Bone marrow aspirate smear; 250×250 px; Pappenheim-stained.
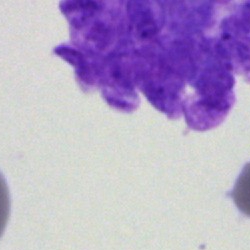
Morphology consistent with an artifact.